250 by 250 pixels. Bone marrow aspirate smear. May-Grünwald-Giemsa/Pappenheim stain:
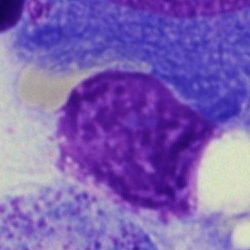 This is an artifact.